Peripheral blood film · 400×400:
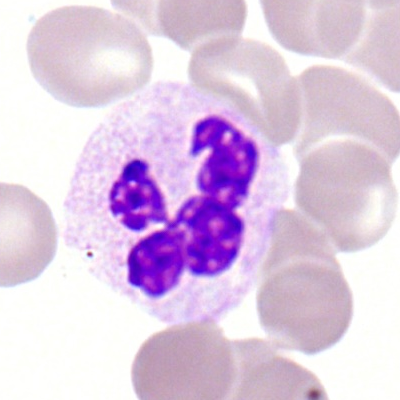A polymorphonuclear neutrophil.